Bone marrow smear.
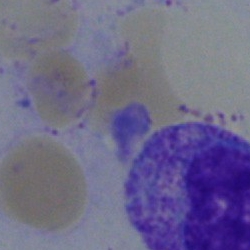 Classification: metamyelocyte.